Bone marrow aspirate smear: 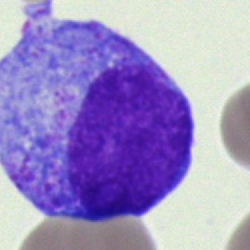

Specimen: bone marrow aspirate smear.
Cell type: promyelocyte.